Bone marrow aspirate smear
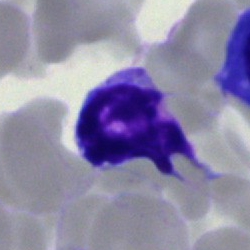

Morphological class = lymphocyte.